Bone marrow aspirate smear.
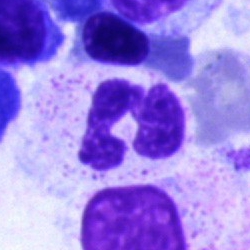

Morphological class: neutrophil (segmented).